Bone marrow smear — 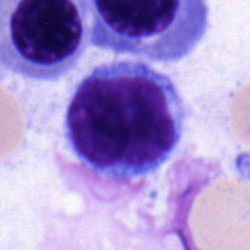
Q: What type of cell is this?
A: A lymphocyte.